Bone marrow aspirate smear; field centered on one cell:
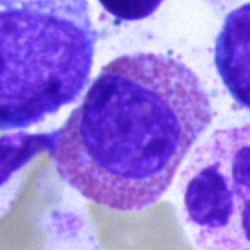

Morphology consistent with an eosinophilic granulocyte.